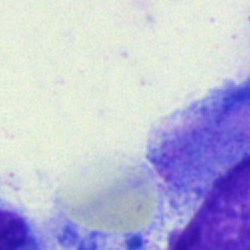 Specimen: bone marrow aspirate smear.
Cell type: artifact.